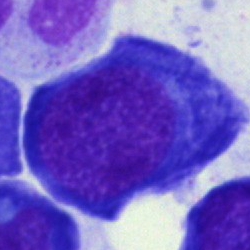 An erythroblast on a bone marrow smear.